Bone marrow smear. 40× objective, oil immersion.
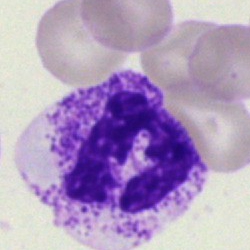
The cell shown is a segmented neutrophil.